Bone marrow smear: 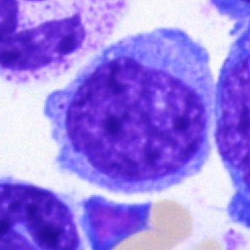 Cell type: blast.